Single-cell crop. Brightfield, 40× oil-immersion objective. Bone marrow smear
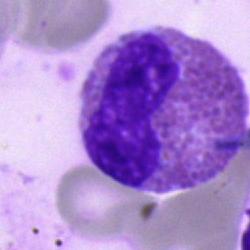

Q: What is shown here?
A: This is an eosinophil.